Bone marrow smear. Cell of interest centered in the field: 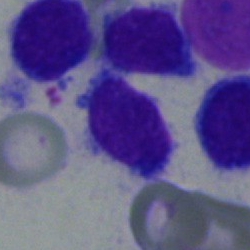The cell shown is a lymphocyte.